40× oil immersion. Bone marrow smear. Image size 250×250:
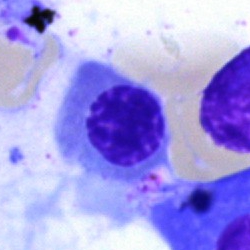

Morphological class: erythroblast.